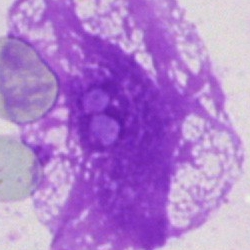
Bone marrow aspirate smear, cell at the center — artefact.